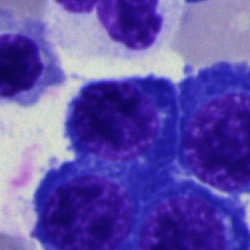Bone marrow smear showing a nucleated red blood cell.